Bone marrow smear — 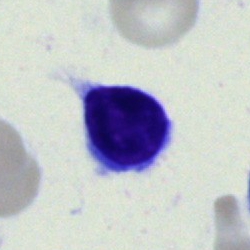

Impression → lymphocyte.